Single-cell crop. Bone marrow smear.
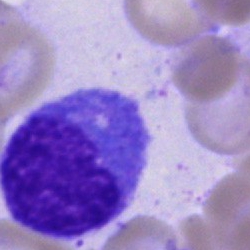Impression — monocyte.